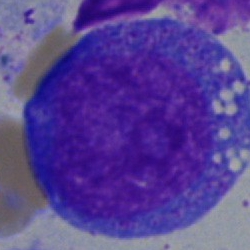 The cell shown is a promyelocyte.